Bone marrow aspirate smear. 40× oil immersion — 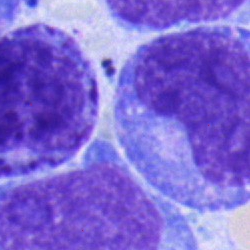
Morphology — promyelocyte.